Pappenheim-stained. Cell of interest centered in the field. Bone marrow smear — 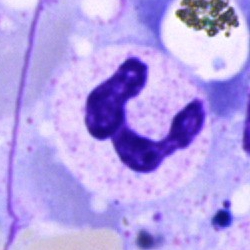 Classification — polymorphonuclear neutrophil.